Bone marrow aspirate smear.
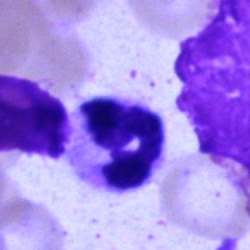
Segmented neutrophil.